Bone marrow aspirate smear — 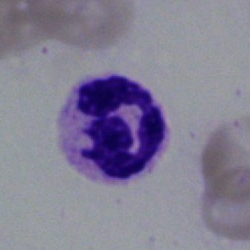
Cell at the center identified as a neutrophil (segmented).